Bone marrow aspirate smear — 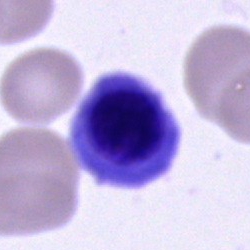
Nucleated red cell.